Bone marrow smear: 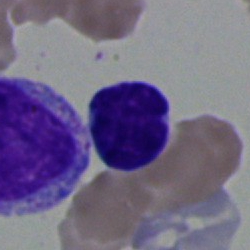Showing a lymphocyte.